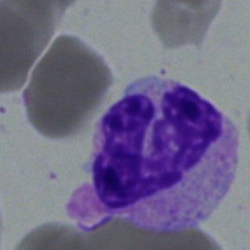

Q: What type of cell is this?
A: This is a neutrophil (band).